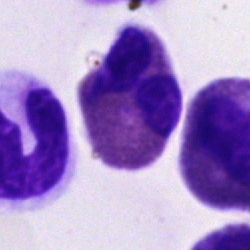 Q: What is the morphological classification of this cell?
A: This is an eosinophilic granulocyte.